Bone marrow aspirate smear.
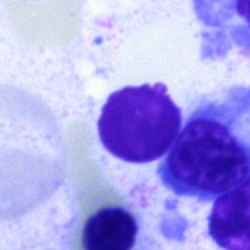 An artefact.